Bone marrow smear · single-cell crop · 250×250 px — 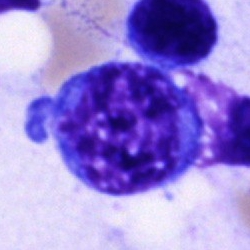

A blast cell.